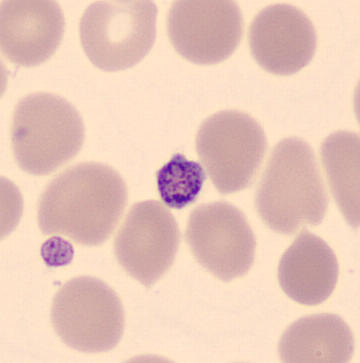 Morphological class — thrombocyte.

Peripheral blood film.